Bone marrow smear.
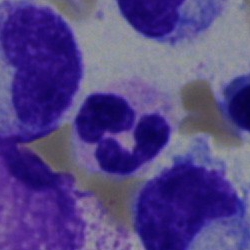
Showing a neutrophil (segmented).